Bone marrow aspirate smear. Cropped around one cell
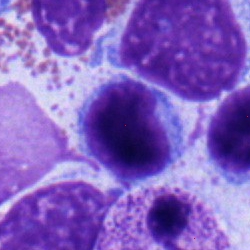 Specimen: bone marrow aspirate smear.
Cell type: lymphocyte.